Bone marrow aspirate smear:
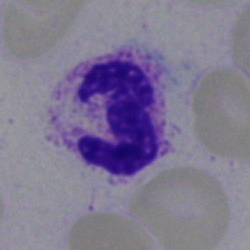 Segmented neutrophil.